Bone marrow aspirate smear
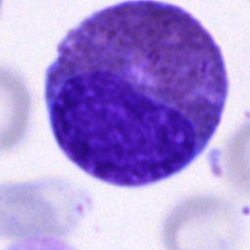This is an eosinophil.